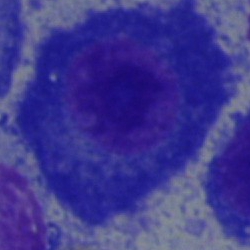 Showing a plasmacyte.